Pappenheim-stained · bone marrow smear · single-cell crop — 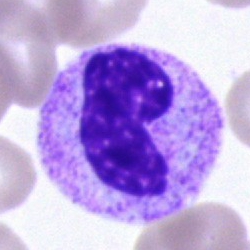 The cell shown is a band neutrophil.